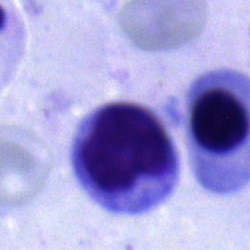

Q: What cell is this?
A: A lymphocyte.